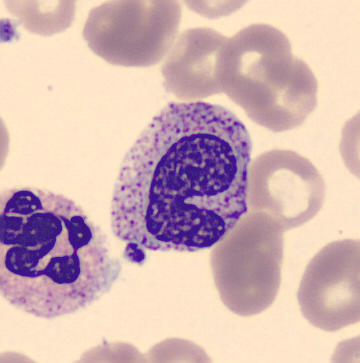

Cell at the center identified as a neutrophil (band).